Bone marrow smear:
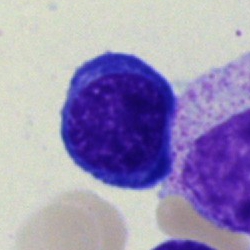
Showing a nucleated red cell.